Peripheral blood smear; MGG-stained; 360 by 363 pixels
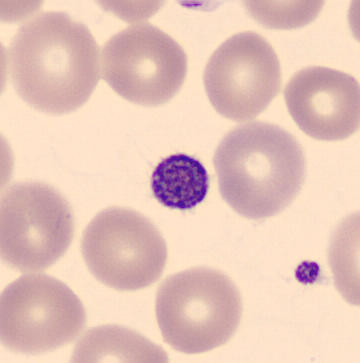 {"cell_type": "platelet (thrombocyte)"}